Bone marrow aspirate smear:
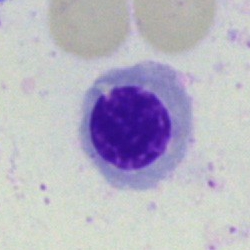
A nucleated red cell.